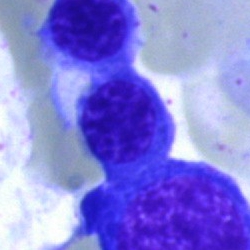Cell at the center identified as an erythroblast.